Cropped around one cell; bone marrow aspirate smear — 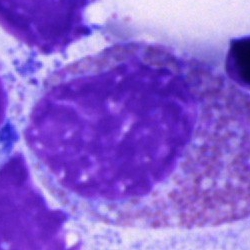
This is an eosinophil.